Bone marrow aspirate smear.
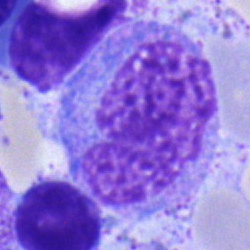 The cell shown is a monocyte.